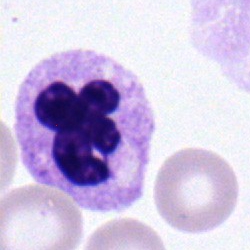

The cell type is polymorphonuclear neutrophil.